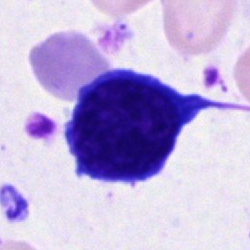

Bone marrow smear showing a lymphocyte.